Bone marrow aspirate smear — 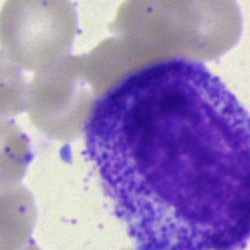 A myelocyte.